Bone marrow smear: 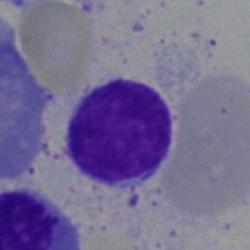 The cell type is lymphocyte.